Romanowsky-type stain · peripheral blood smear:
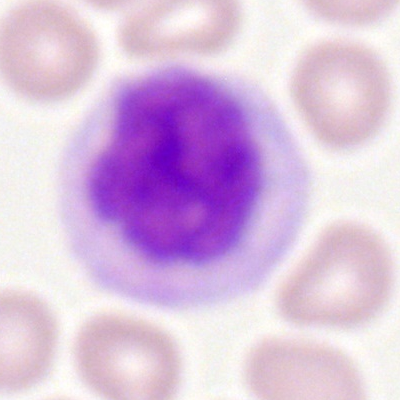 Morphology consistent with a monocyte.